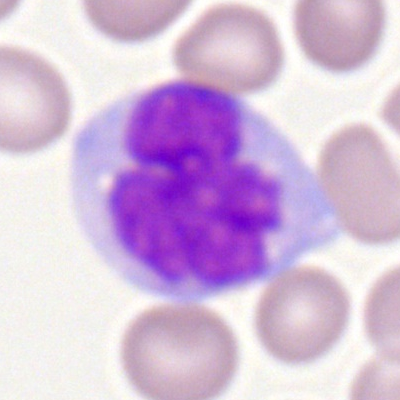
Impression → monocyte.